Bone marrow aspirate smear; brightfield, 40× oil-immersion objective:
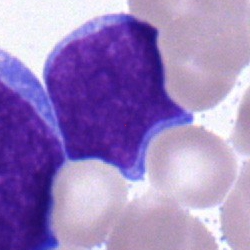

Blast cell.